Field centered on one cell; bone marrow smear:
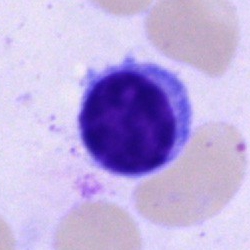Specimen: bone marrow aspirate smear.
Morphological class: lymphocyte.
Lineage: lymphoid.